Bone marrow smear; Pappenheim-stained — 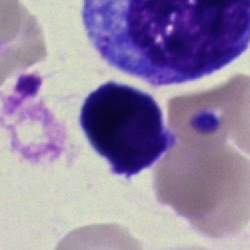Morphology consistent with a lymphocyte.